400 by 400 pixels · peripheral blood smear — 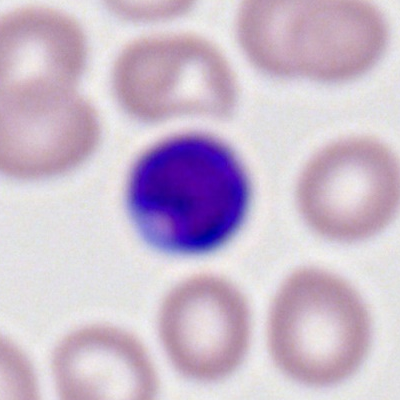

Cell — typical lymphocyte.